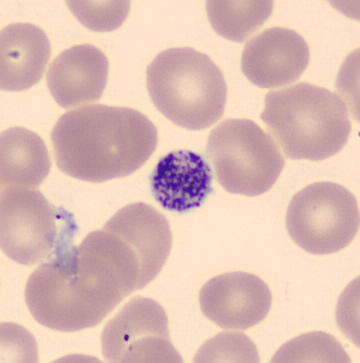Specimen: peripheral blood film.
Classification: thrombocyte.